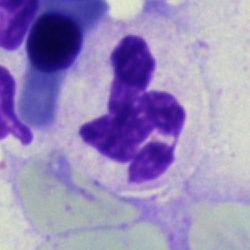 Single-cell crop from a bone marrow smear: polymorphonuclear neutrophil.